Bone marrow aspirate smear
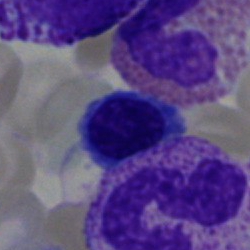
Showing a normoblast.